Bone marrow aspirate smear: 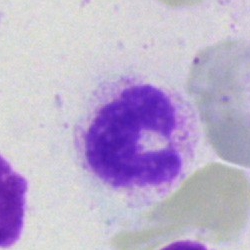A segmented neutrophil.